Bone marrow smear: 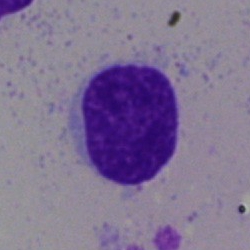Impression → lymphocyte.